Single-cell crop. Peripheral blood film. Romanowsky-type stain: 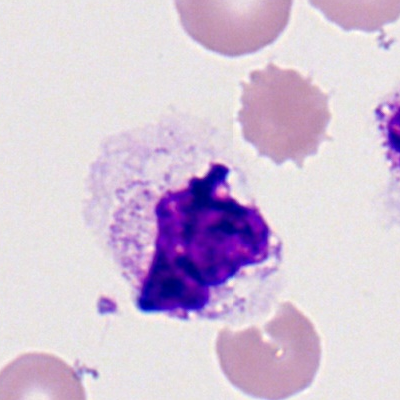 Cell type — neutrophil (segmented).